40× objective, oil immersion · bone marrow aspirate smear:
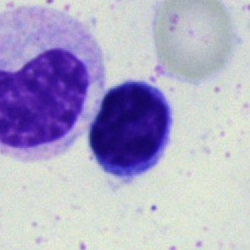

Morphology consistent with a lymphocyte.